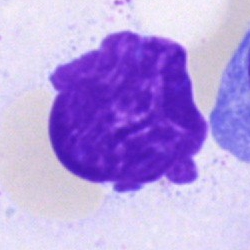

Q: What is shown here?
A: It is an artifact.